Image size 250×250. Single-cell crop. Bone marrow aspirate smear: 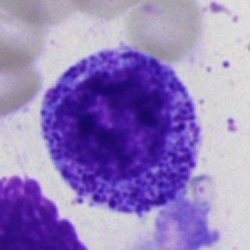
A myelocyte.